Bone marrow aspirate smear; 40× objective, oil immersion:
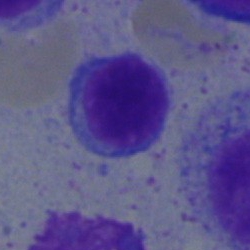
{"cell_type": "lymphocyte"}